Bone marrow aspirate smear; May-Grünwald-Giemsa stain: 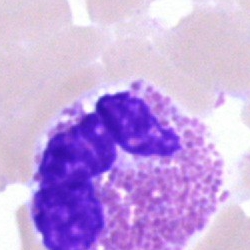 Cell type = eosinophilic granulocyte.